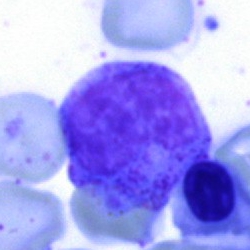 Specimen: bone marrow smear.
Cell type: unidentifiable cell.